May-Grünwald-Giemsa stain. 40× oil immersion. Bone marrow smear: 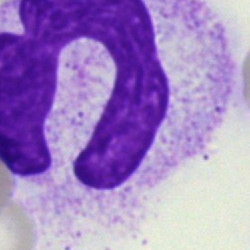 Q: What is shown here?
A: This is an artifact.